Bone marrow aspirate smear · MGG-stained · 250 by 250 pixels — 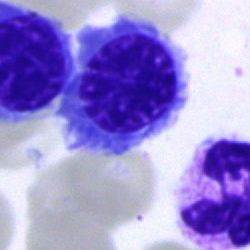 This is an erythroblast.